40× objective, oil immersion. May-Grünwald-Giemsa/Pappenheim stain. Bone marrow smear — 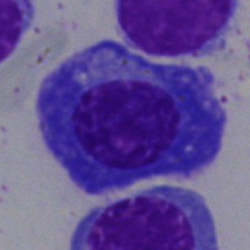Morphology — plasma cell.